Bone marrow smear
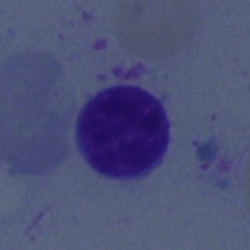Showing a lymphocyte.